May-Grünwald-Giemsa stain; bone marrow aspirate smear: 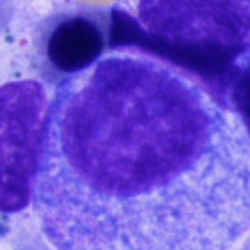 Showing a promyelocyte.